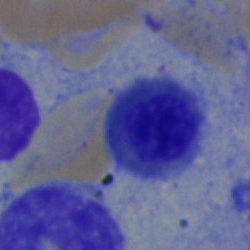

Morphological class — nucleated red cell.